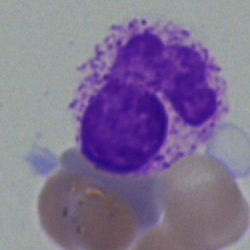

This is a polymorphonuclear neutrophil.